Bone marrow aspirate smear:
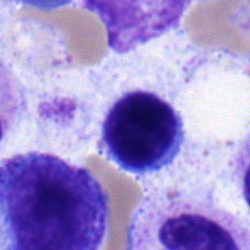 Showing a lymphocyte.